250 by 250 pixels · bone marrow aspirate smear.
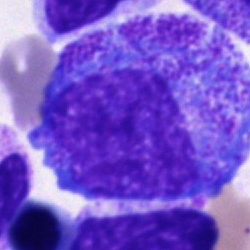Impression → progranulocyte.